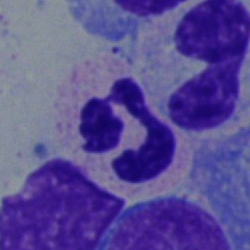Cell = polymorphonuclear neutrophil.